Bone marrow aspirate smear:
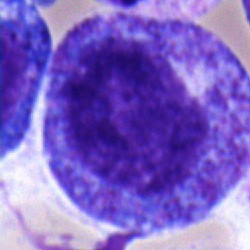 This is a progranulocyte.